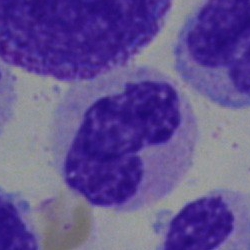 Showing a stab cell.